Bone marrow smear
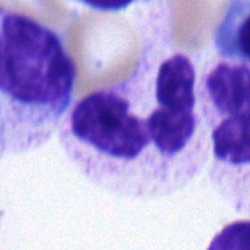Q: Identify the cell.
A: Polymorphonuclear neutrophil.